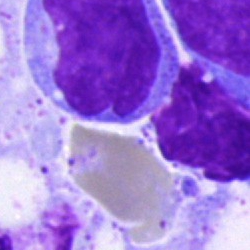 This is a blast.